Peripheral blood film: 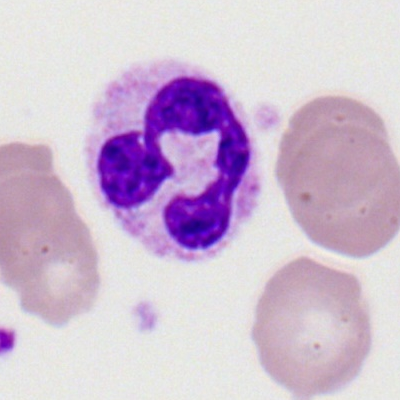

Impression — polymorphonuclear neutrophil.